Bone marrow smear: 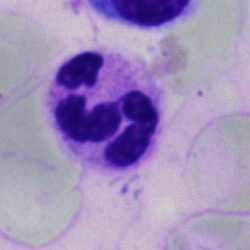
Morphological class: neutrophil (segmented).